Bone marrow aspirate smear
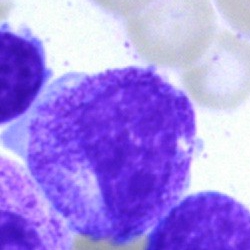
Q: Identify the cell.
A: This is a myelocyte.